Bone marrow aspirate smear · brightfield microscopy, 40× oil immersion — 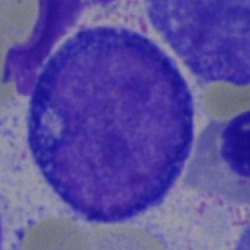Specimen: bone marrow aspirate smear.
Morphological class: proerythroblast.